Image size 250×250 · bone marrow aspirate smear · brightfield, 40× oil-immersion objective: 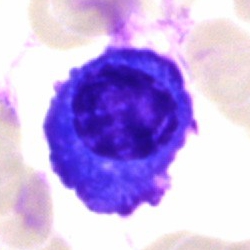 This is a plasma cell.